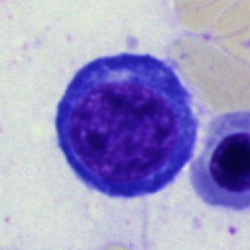 A nucleated red blood cell on a bone marrow smear.